Pappenheim-stained; bone marrow smear.
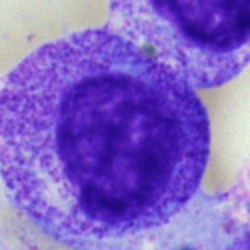 Cell type: progranulocyte.